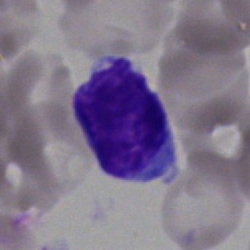 Cell type = lymphocyte.